Bone marrow aspirate smear:
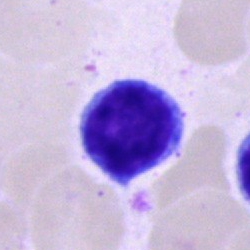 Classification: lymphocyte.